40× objective, oil immersion; bone marrow aspirate smear: 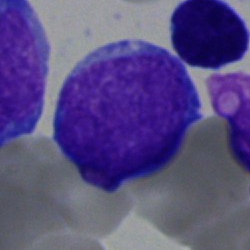
Q: What is the morphological classification of this cell?
A: It is a blast.